Bone marrow smear — 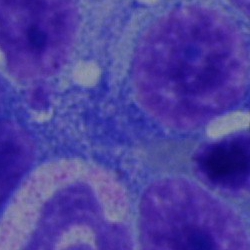

Specimen: bone marrow smear.
Morphological class: plasma cell.